Bone marrow smear: 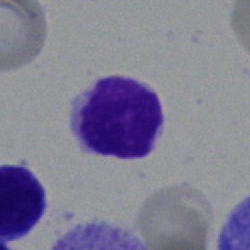 Cell at the center identified as a lymphocyte.